Bone marrow smear: 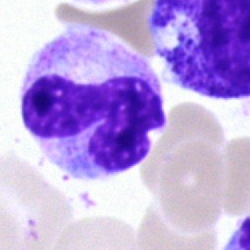
The cell shown is a segmented neutrophil.